Bone marrow smear.
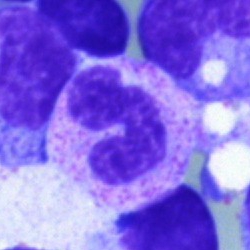Morphology — band-form neutrophil.